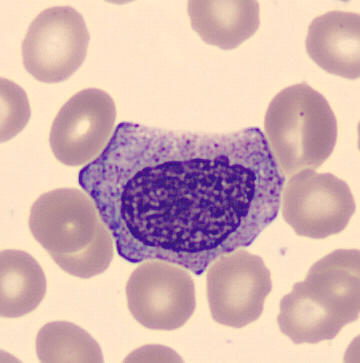Cell at the center identified as a myelocyte.